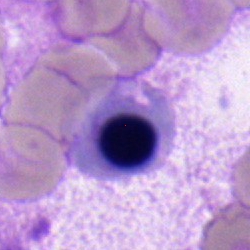 Q: Identify the cell.
A: Nucleated red cell.